Bone marrow aspirate smear — 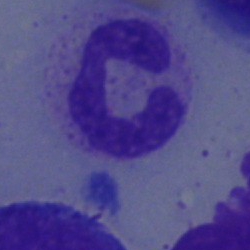 The cell type is segmented neutrophil.